Bone marrow aspirate smear · field centered on one cell.
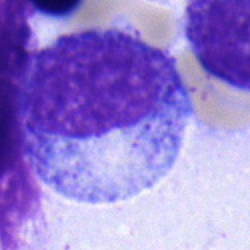

Showing a promyelocyte.